Pappenheim-stained; bone marrow aspirate smear.
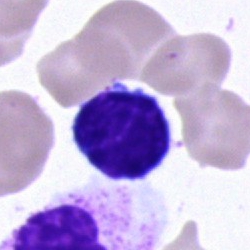

Morphology consistent with a lymphocyte.